Bone marrow aspirate smear: 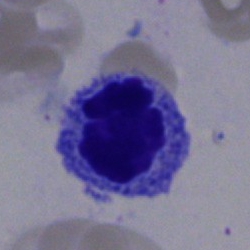

Impression — erythroblast.